Bone marrow aspirate smear; field centered on one cell; 40× objective, oil immersion: 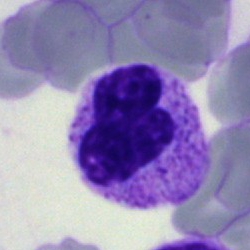 Cell = neutrophil (segmented).